Bone marrow aspirate smear — 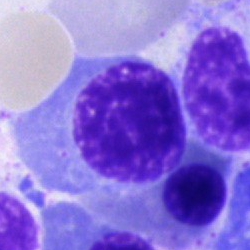

A nucleated red blood cell.